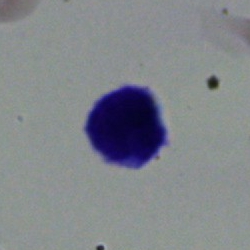 Q: What type of cell is this?
A: It is a lymphocyte.